Bone marrow smear.
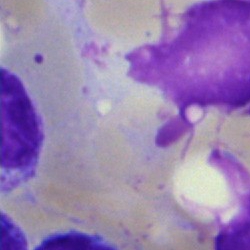

Morphological class — artefact.